Bone marrow aspirate smear — 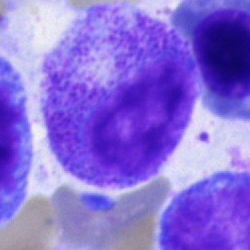

Specimen: bone marrow aspirate smear.
Cell type: promyelocyte.
Lineage: myeloid.